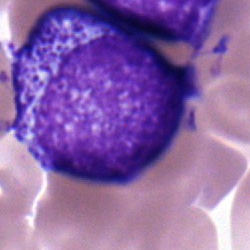Single-cell crop from a bone marrow smear: myelocyte.